Bone marrow aspirate smear. 250×250. May-Grünwald-Giemsa/Pappenheim stain:
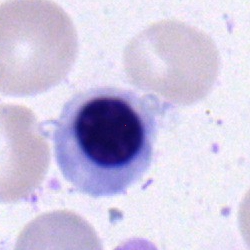
The classification is erythroblast.